250×250 px. Bone marrow aspirate smear. Pappenheim-stained: 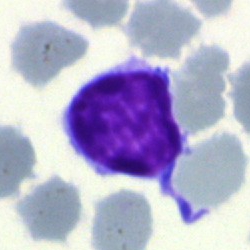

Specimen: bone marrow aspirate smear.
Cell type: lymphocyte.